Romanowsky-type stain · peripheral blood smear: 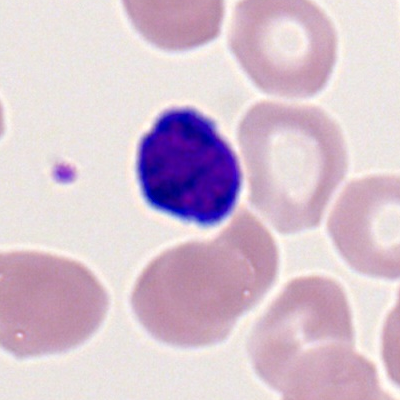Cell at the center identified as a typical lymphocyte.